Bone marrow aspirate smear.
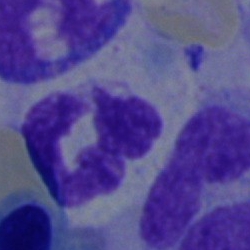 Q: What cell is this?
A: Polymorphonuclear neutrophil.